Bone marrow smear; MGG-stained; 40× oil immersion
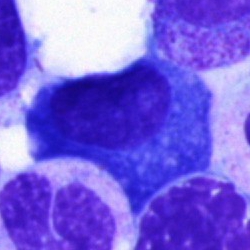
{"cell_type": "plasma cell", "lineage": "lymphoid"}